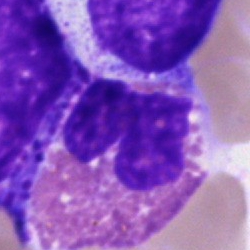
Impression — eosinophil.